Pappenheim-stained. Bone marrow aspirate smear — 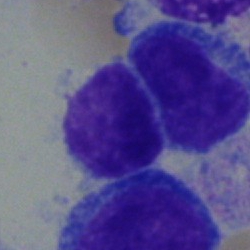

Morphology consistent with a lymphocyte.